Bone marrow smear:
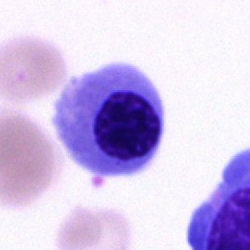
Showing an erythroblast.